Bone marrow smear:
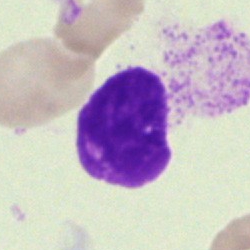

This is an artifact.